Bone marrow aspirate smear:
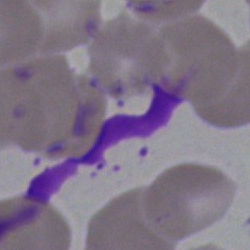

Impression — artefact.